Cell of interest centered in the field. Peripheral blood smear
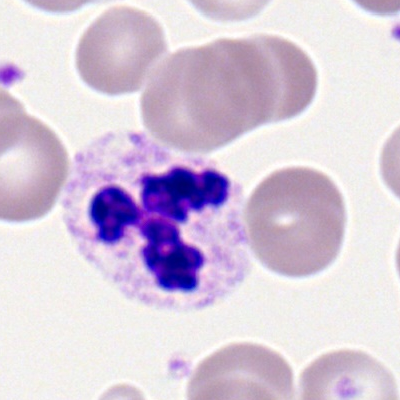
Cell at the center identified as a polymorphonuclear neutrophil.